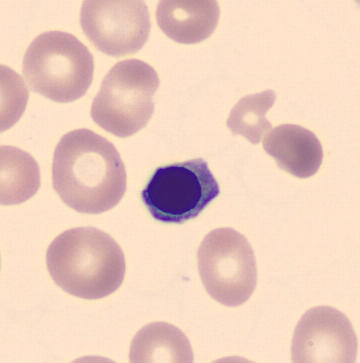
Morphology — nucleated red cell.